Bone marrow smear.
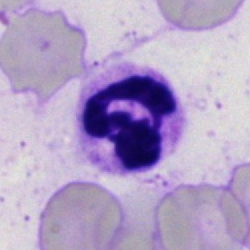 Q: What is the morphological classification of this cell?
A: A neutrophil (segmented).